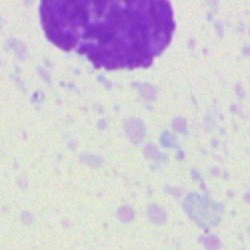Morphological class = unidentifiable cell.